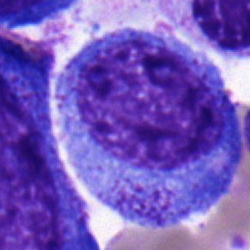 The cell shown is a progranulocyte.